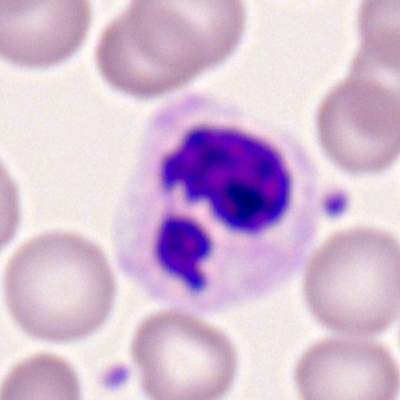

This is a polymorphonuclear neutrophil.